Peripheral blood smear
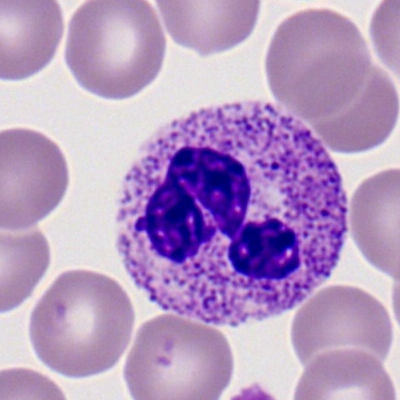
Impression → polymorphonuclear neutrophil.